Cropped around one cell · bone marrow aspirate smear · 40× oil immersion: 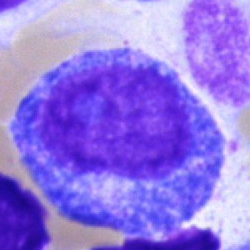 Impression — progranulocyte.